Bone marrow aspirate smear: 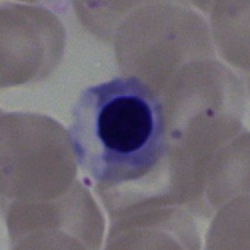Morphological class: nucleated red cell.